100× oil immersion; peripheral blood smear; single-cell crop: 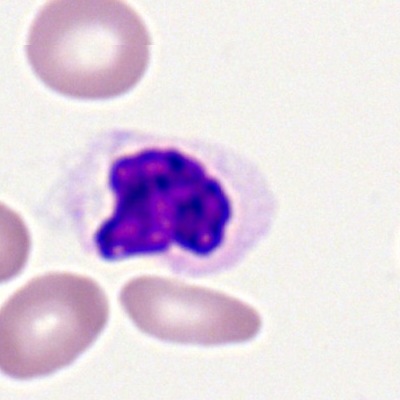
Q: What is shown here?
A: A polymorphonuclear neutrophil.